Bone marrow aspirate smear · 40× objective, oil immersion · MGG-stained:
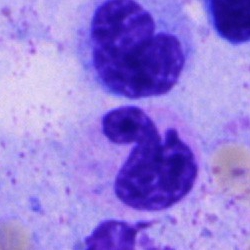
A segmented neutrophil.